Bone marrow aspirate smear — 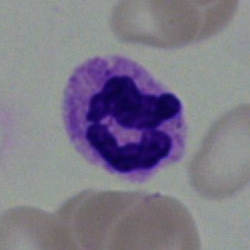 The classification is neutrophil (segmented).